Bone marrow smear; Pappenheim-stained
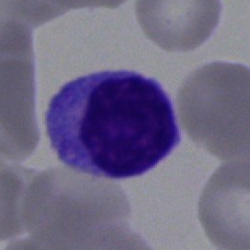

Showing a lymphocyte.